100× oil immersion, 14.14 px/µm · peripheral blood smear — 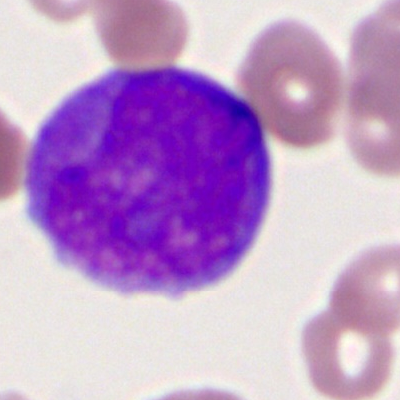A myeloblast.